Bone marrow aspirate smear; 250 by 250 pixels.
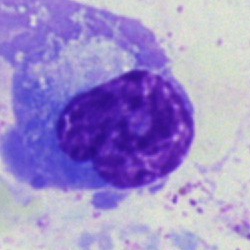The cell is plasma cell.